Bone marrow smear · 40× objective, oil immersion:
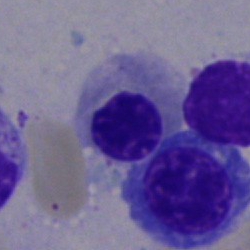 Q: What cell is this?
A: This is a nucleated red cell.